Bone marrow smear; brightfield, 40× oil-immersion objective; 250×250 px — 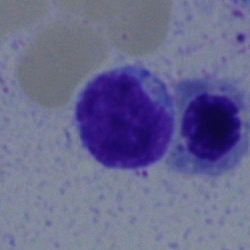
{"cell_type": "lymphocyte"}